40× oil immersion; bone marrow aspirate smear; 250×250 — 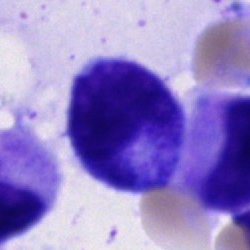Showing a progranulocyte.